Bone marrow aspirate smear · cropped around one cell: 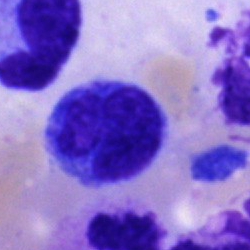 The morphological class is monocyte.